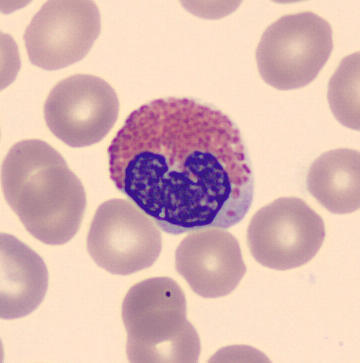The cell shown is an eosinophilic granulocyte.